Bone marrow smear: 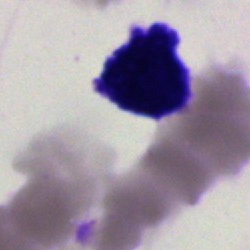
Q: What is shown here?
A: This is an artefact.